Bone marrow smear
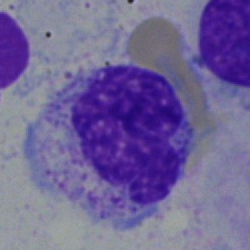Cell = metamyelocyte.